Peripheral blood film. 400×400. 100× oil immersion: 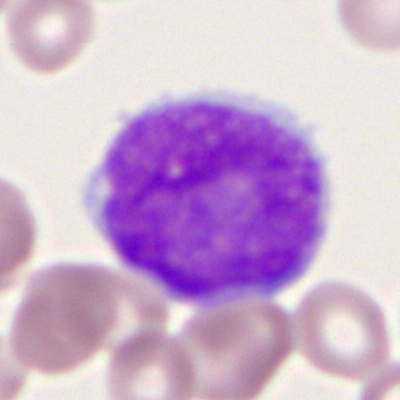{"cell_type": "monocyte", "lineage": "myeloid"}